Bone marrow smear.
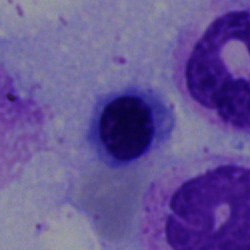Q: Which cell type is shown here?
A: This is an erythroblast.